Single-cell crop. Image size 250×250. Bone marrow smear — 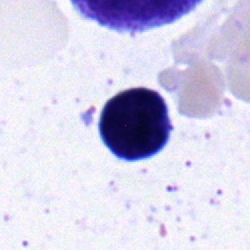
This is a lymphocyte.